Bone marrow smear; May-Grünwald-Giemsa/Pappenheim stain — 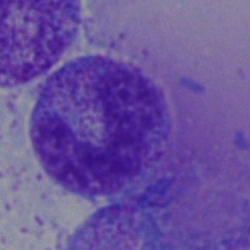Q: What type of cell is this?
A: It is a stab cell.